Brightfield microscopy, 40× oil immersion. Bone marrow aspirate smear
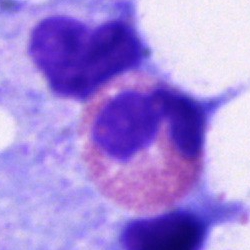 Cell at the center identified as an eosinophil.